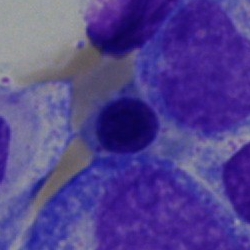 Morphology consistent with a normoblast.